Bone marrow smear
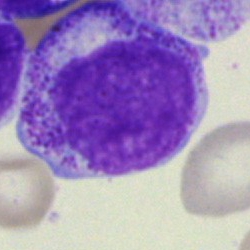

Q: What type of cell is this?
A: A progranulocyte.